Bone marrow smear.
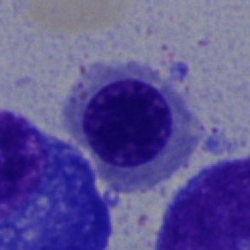

Specimen: bone marrow aspirate smear.
Morphological class: nucleated red blood cell.